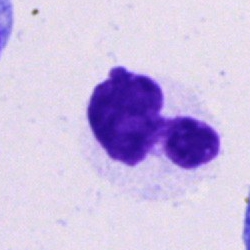
Q: What cell is this?
A: Neutrophil (segmented).